40× objective, oil immersion · bone marrow smear · cropped around one cell — 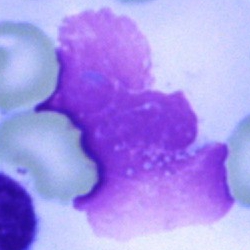 The cell type is artefact.